Brightfield microscopy, 40× oil immersion; bone marrow aspirate smear: 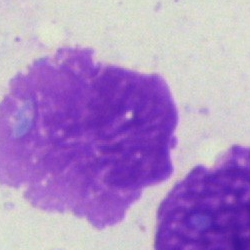
This is an artefact.